Bone marrow aspirate smear:
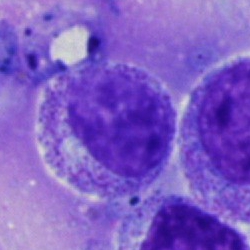The cell type is myelocyte.